Bone marrow aspirate smear
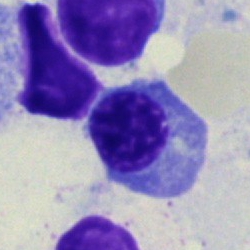
Showing a nucleated red blood cell.